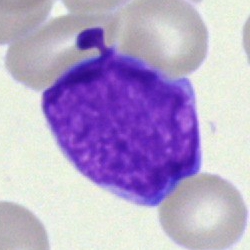
Specimen: bone marrow aspirate smear.
Cell: blast.